Bone marrow smear: 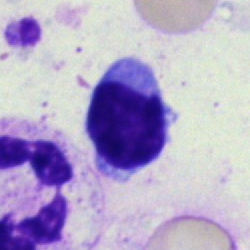

Q: Identify the cell.
A: Lymphocyte.